Peripheral blood smear.
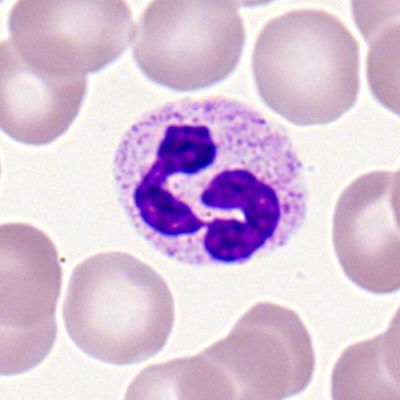

Classification — polymorphonuclear neutrophil.